Bone marrow smear
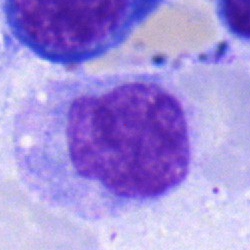

The cell type is monocyte.